Bone marrow smear. Single-cell crop
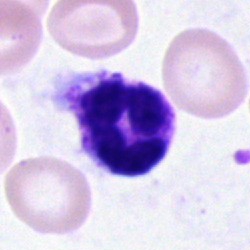
Morphology — polymorphonuclear neutrophil.